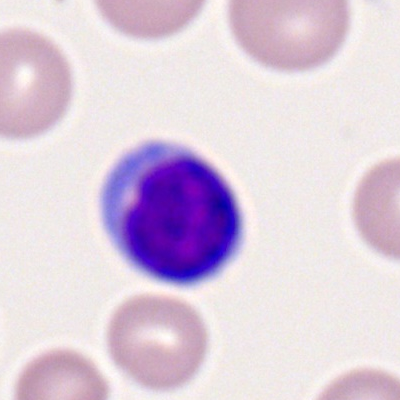

Showing a typical lymphocyte.